Bone marrow smear; Pappenheim-stained: 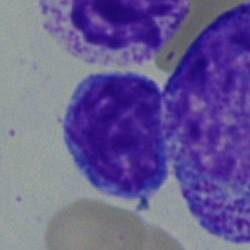

The classification is blast.